250×250 px. Bone marrow smear.
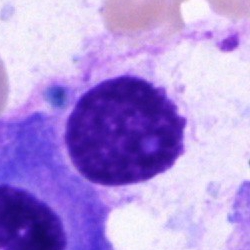 Morphological class = plasmacyte.